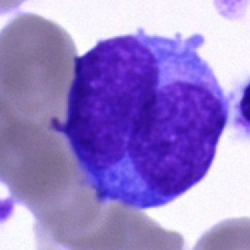Q: Identify the cell.
A: A blast cell.